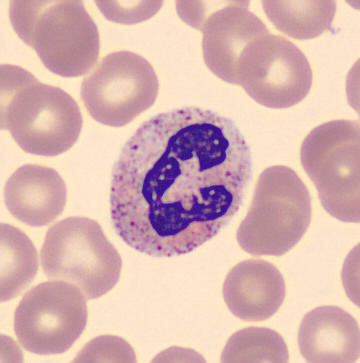{"cell_type": "segmented neutrophil", "lineage": "myeloid"} Preparation: Peripheral blood film.